Peripheral blood smear · automated cell imaging (CellaVision DM96) — 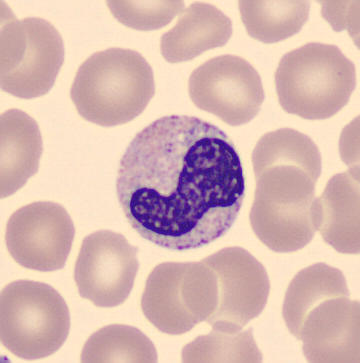Cell at the center identified as a neutrophil (band).